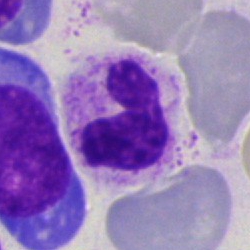
Specimen: bone marrow smear.
Cell type: polymorphonuclear neutrophil.
Lineage: myeloid.